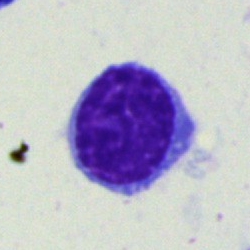Cell type: lymphocyte.